Bone marrow aspirate smear · brightfield, 40× oil-immersion objective · cropped around one cell.
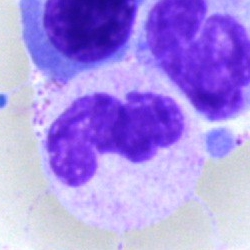Specimen: bone marrow aspirate smear.
Morphological class: polymorphonuclear neutrophil.
Lineage: myeloid.